Bone marrow aspirate smear · 250 by 250 pixels
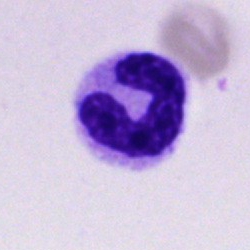 Showing a stab cell.